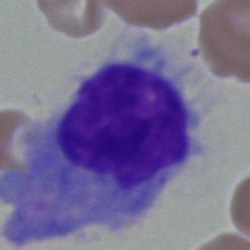 Classification — monocyte.